Romanowsky stain. Peripheral blood film. Cropped around one cell: 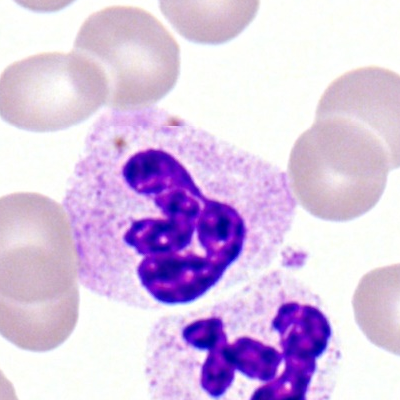

Q: What type of cell is this?
A: A segmented neutrophil.